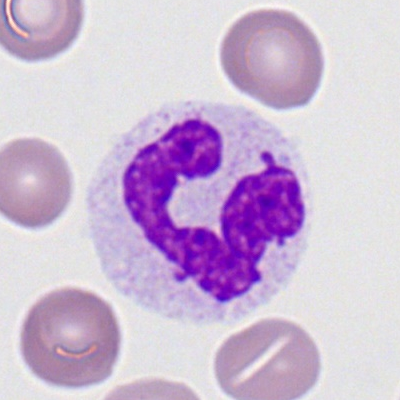 Single-cell crop from a peripheral blood smear: segmented neutrophil.